MGG-stained; 40× oil immersion; bone marrow aspirate smear.
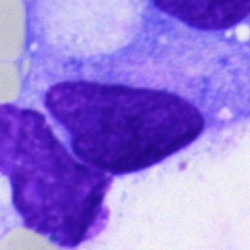Morphology consistent with an artifact.